Romanowsky-type stain · peripheral blood film · cell of interest centered in the field: 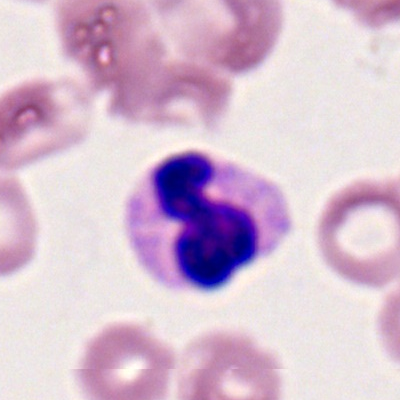Morphology → polymorphonuclear neutrophil.